Bone marrow smear: 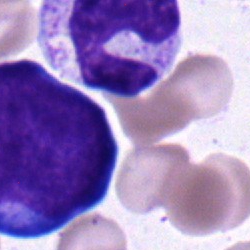

Cell at the center identified as a band-form neutrophil.